MGG-stained. Bone marrow smear
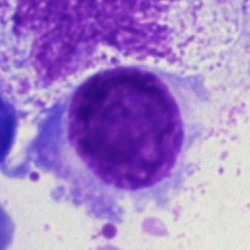

Cell — lymphocyte.